Bone marrow smear
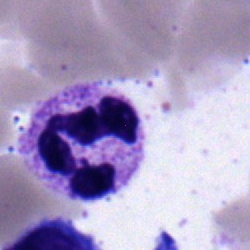Specimen: bone marrow smear.
Cell type: neutrophil (segmented).